Bone marrow smear · image size 250×250 · May-Grünwald-Giemsa stain
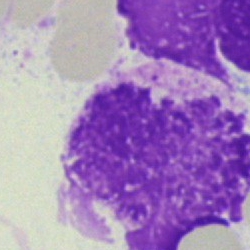

The classification is artifact.